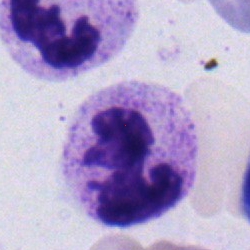

Q: Which cell type is shown here?
A: This is a polymorphonuclear neutrophil.